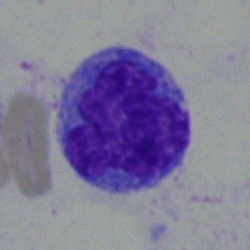

Q: Which cell type is shown here?
A: Blast.